400×400 px. Peripheral blood smear — 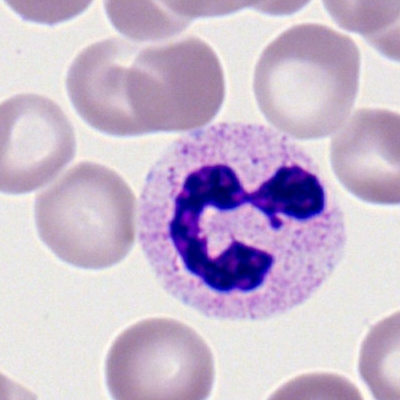

Q: What cell is this?
A: A neutrophil (segmented).